Brightfield, 40× oil-immersion objective. Pappenheim-stained. Bone marrow smear
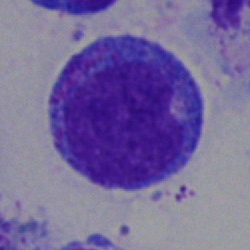

Cell — blast.